Bone marrow aspirate smear: 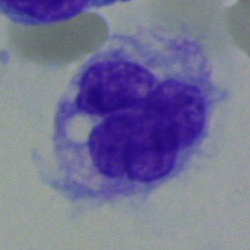 A monocyte.